Bone marrow aspirate smear.
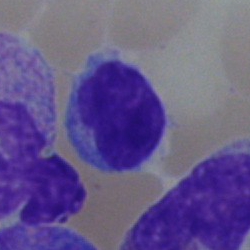Morphology consistent with a lymphocyte.